Bone marrow smear: 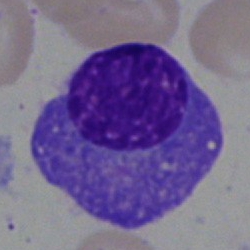
This is a plasma cell.